Bone marrow smear. Single-cell crop. MGG-stained — 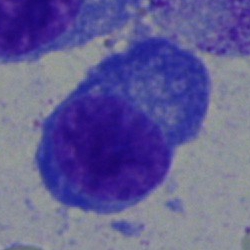The cell is plasma cell.